Peripheral blood film
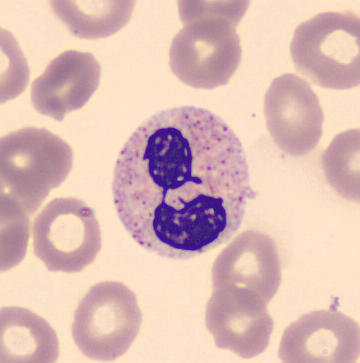
Morphological class: segmented neutrophil.